Bone marrow smear; May-Grünwald-Giemsa/Pappenheim stain — 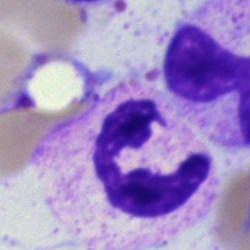Cell type — neutrophil (segmented).